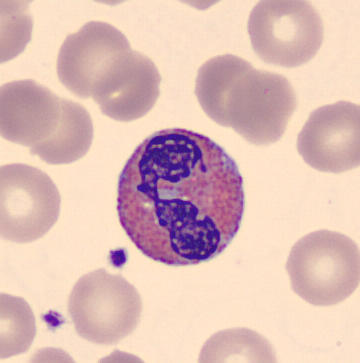

{"cell_type": "eosinophil", "lineage": "myeloid"}
Peripheral blood film. MGG stain. Image size 360×363.